Bone marrow smear: 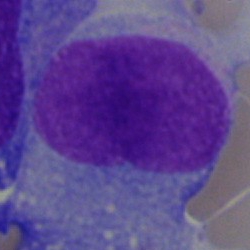Morphology — blast cell.